Bone marrow aspirate smear.
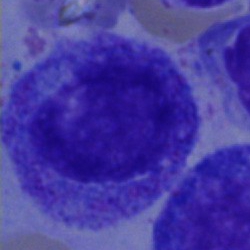
{"cell_type": "promyelocyte"}